Bone marrow aspirate smear: 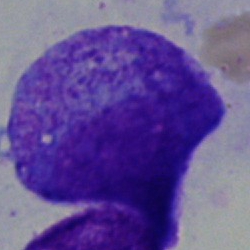Q: What is shown here?
A: This is a progranulocyte.